Bone marrow smear; May-Grünwald-Giemsa/Pappenheim stain — 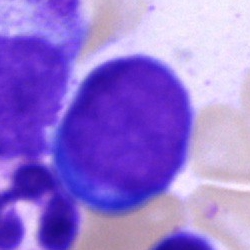
Showing a proerythroblast.